Bone marrow smear:
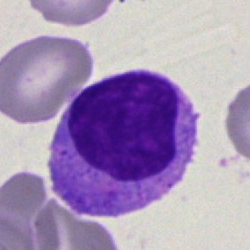 A lymphocyte.